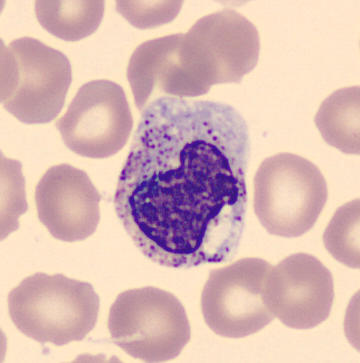 A metamyelocyte on a peripheral blood smear.